MGG-stained. Bone marrow smear. Image size 250×250 — 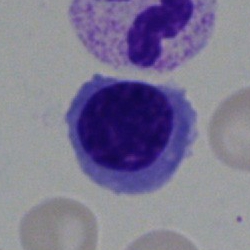 Morphology — nucleated red blood cell.